400×400. Peripheral blood smear: 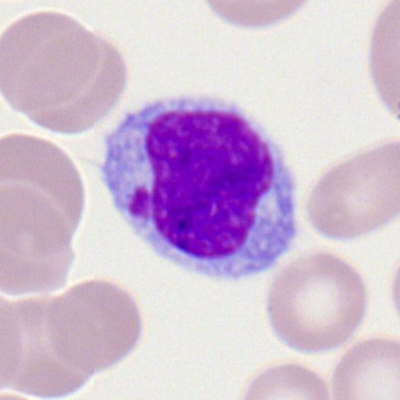 Q: What is shown here?
A: Typical lymphocyte.